Bone marrow aspirate smear: 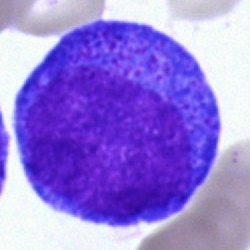Q: What is the morphological classification of this cell?
A: This is a promyelocyte.